MGG-stained. Bone marrow aspirate smear. Cell of interest centered in the field — 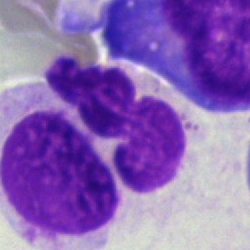

{"cell_type": "artifact"}